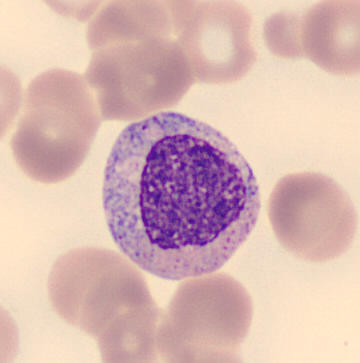

Image: 360×363 px. Peripheral blood smear. Myelocyte.